Peripheral blood smear
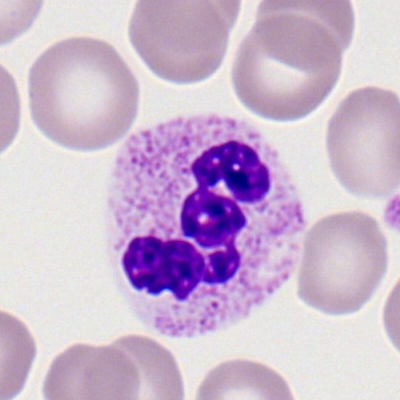
Morphology — segmented neutrophil.